Bone marrow smear — 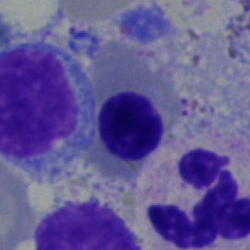
This is a normoblast.